May-Grünwald-Giemsa/Pappenheim stain; bone marrow smear; 250 by 250 pixels
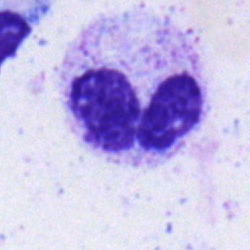Q: Which cell type is shown here?
A: This is a polymorphonuclear neutrophil.